Bone marrow aspirate smear.
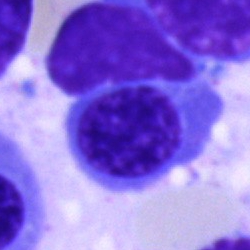 Q: What cell is this?
A: Normoblast.